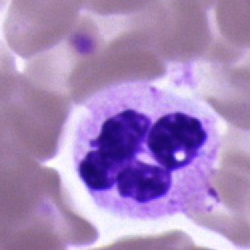

Specimen: bone marrow aspirate smear.
Cell: segmented neutrophil.